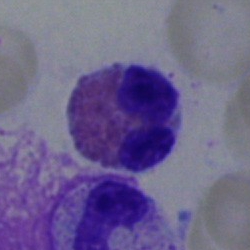
An eosinophilic granulocyte on a bone marrow smear.